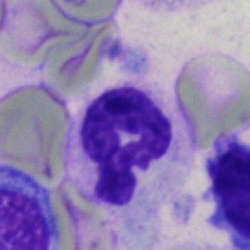
Q: What is shown here?
A: A segmented neutrophil.